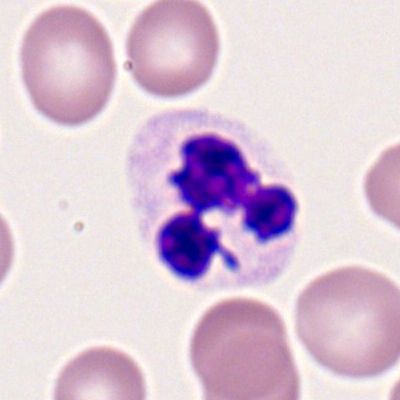Specimen: peripheral blood film.
Morphological class: segmented neutrophil.